Cropped around one cell · bone marrow aspirate smear:
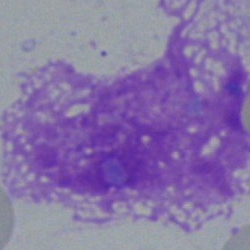 Cell type: artifact.